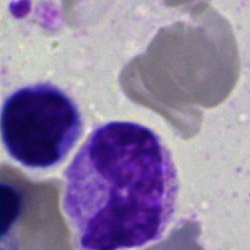 Q: What type of cell is this?
A: Neutrophil (band).